Bone marrow aspirate smear. MGG-stained — 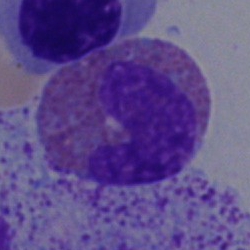
Q: Identify the cell.
A: An eosinophilic granulocyte.